Bone marrow aspirate smear · field centered on one cell.
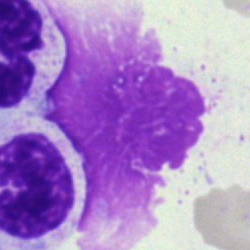
Specimen: bone marrow aspirate smear.
Cell type: artefact.